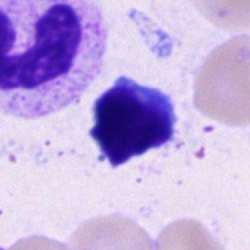This is a lymphocyte.